Bone marrow aspirate smear
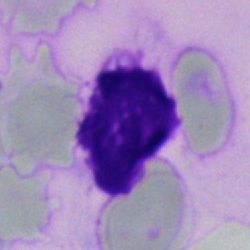

Morphology consistent with an artifact.